Bone marrow smear:
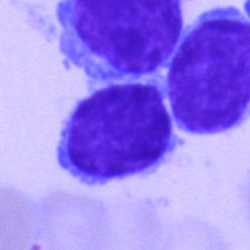A lymphocyte.